Bone marrow aspirate smear:
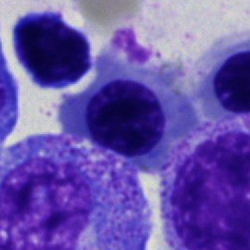 Showing a nucleated red blood cell.